Bone marrow aspirate smear; brightfield, 40× oil-immersion objective:
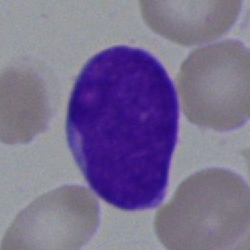
Cell: blast.